Bone marrow aspirate smear: 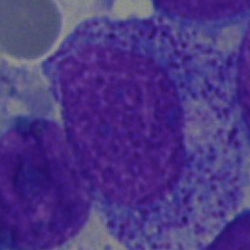
Promyelocyte.